Bone marrow smear:
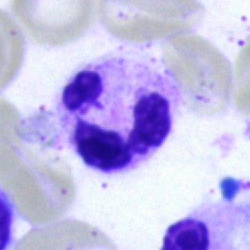
Classification — polymorphonuclear neutrophil.